Bone marrow smear. Pappenheim-stained. Cropped around one cell.
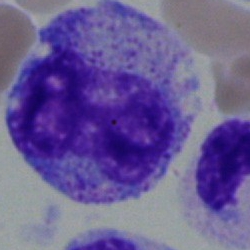

Cell at the center identified as a metamyelocyte.